Bone marrow aspirate smear.
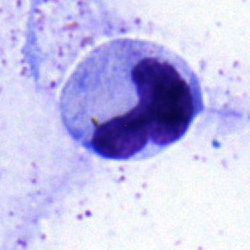

A band-form neutrophil.